MGG-stained · brightfield microscopy, 40× oil immersion · bone marrow aspirate smear
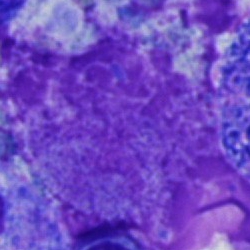

This is an artefact.